Bone marrow aspirate smear: 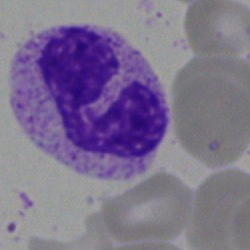

{"cell_type": "segmented neutrophil"}